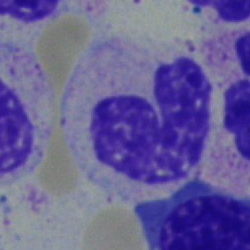
A neutrophil (band) on a bone marrow smear.